Bone marrow aspirate smear; image size 250×250:
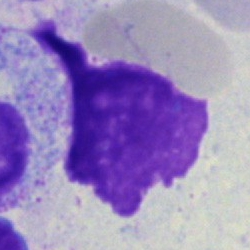Showing an artefact.